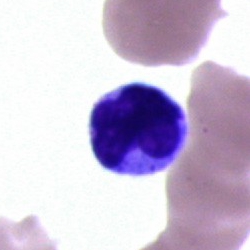

The morphological class is lymphocyte.